Bone marrow smear.
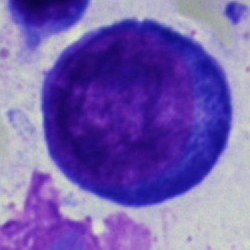
Q: What type of cell is this?
A: It is a pronormoblast.